Bone marrow smear:
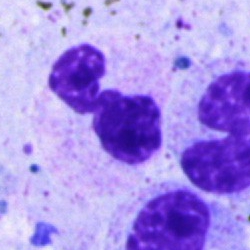

Morphological class — segmented neutrophil.